Bone marrow smear.
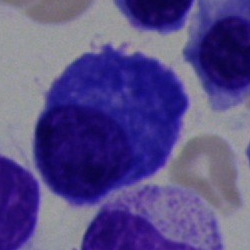Q: What is shown here?
A: It is a plasma cell.